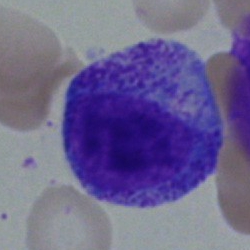

Cell type = promyelocyte.